Bone marrow aspirate smear. 40× objective, oil immersion.
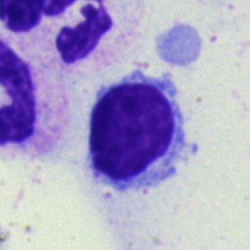

Morphological class = lymphocyte.